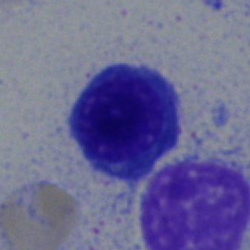 Q: What type of cell is this?
A: This is a lymphocyte.